May-Grünwald-Giemsa stain. Bone marrow aspirate smear:
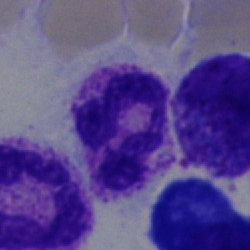

Impression — polymorphonuclear neutrophil.